Image size 250×250; bone marrow smear — 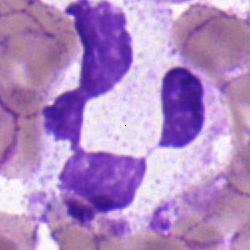
Q: What is the morphological classification of this cell?
A: It is a neutrophil (segmented).